Bone marrow smear: 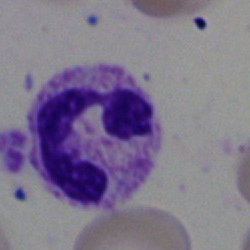
Impression → polymorphonuclear neutrophil.